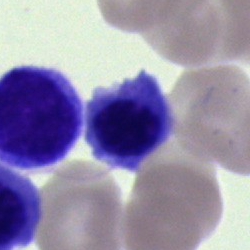 A normoblast.